Bone marrow aspirate smear · MGG-stained
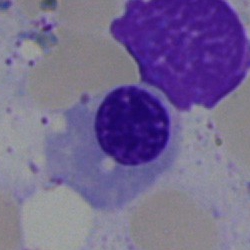 Cell = normoblast.